Peripheral blood film · single-cell crop — 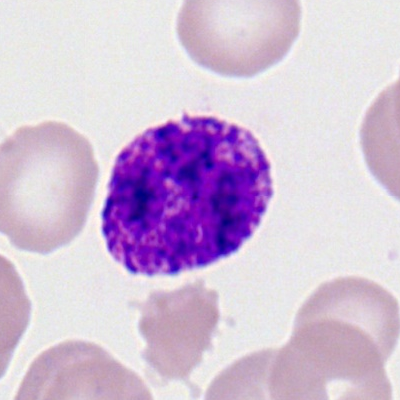Morphology — basophilic granulocyte.